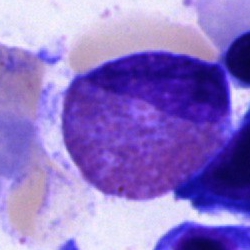

Q: What is the morphological classification of this cell?
A: An eosinophil.